Bone marrow aspirate smear; 250 by 250 pixels: 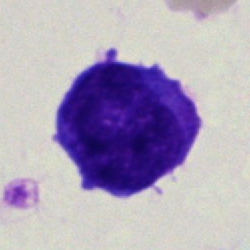Showing a blast cell.